Bone marrow aspirate smear: 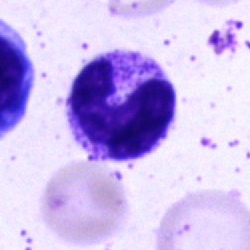
Q: Which cell type is shown here?
A: A neutrophil (segmented).